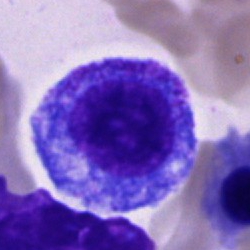

Cell at the center identified as a promyelocyte.